Bone marrow smear.
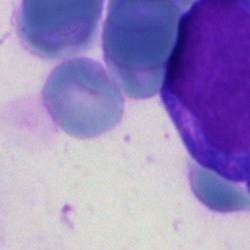 Impression → blast cell.